Bone marrow smear.
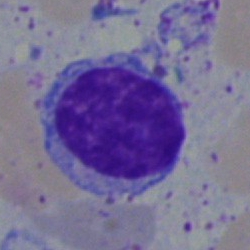 Classification: lymphocyte.